250×250; 40× oil immersion; bone marrow aspirate smear — 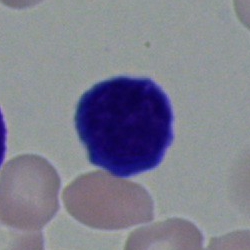Impression → lymphocyte.